Bone marrow smear.
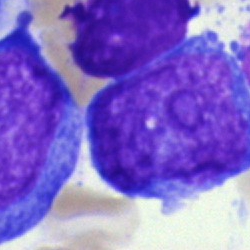
The cell shown is a blast.